Brightfield, 40× oil-immersion objective · cropped around one cell · bone marrow aspirate smear
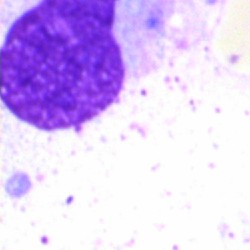

{"cell_type": "artifact"}